Bone marrow smear
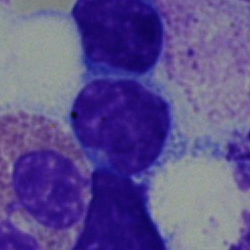 The cell shown is an eosinophilic granulocyte.